Bone marrow smear:
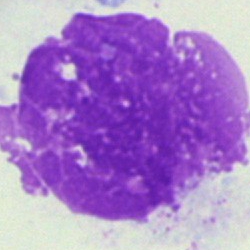Specimen: bone marrow smear.
Cell: artefact.